Bone marrow aspirate smear:
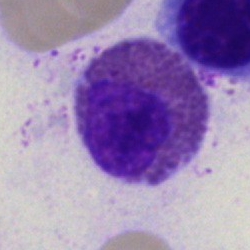 The classification is eosinophil.